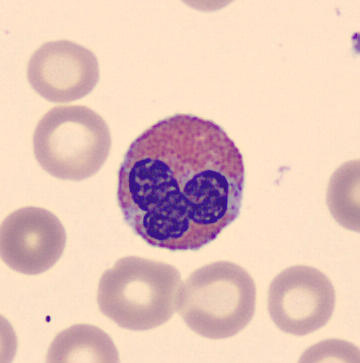
Identified as an eosinophilic granulocyte.

Peripheral blood film.